May-Grünwald-Giemsa stain · cell of interest centered in the field · bone marrow aspirate smear.
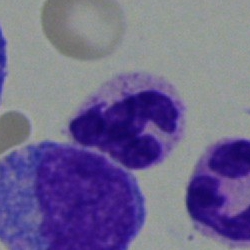{"cell_type": "segmented neutrophil", "lineage": "myeloid"}